Bone marrow aspirate smear
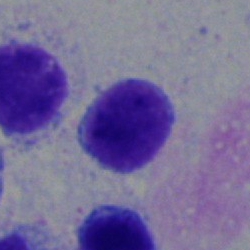

Cell type — lymphocyte.